Cropped around one cell; peripheral blood film.
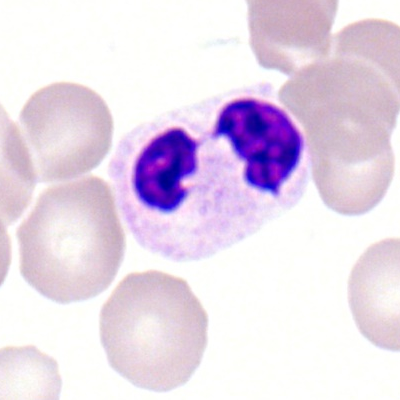
Morphology → neutrophil (segmented).